Bone marrow aspirate smear:
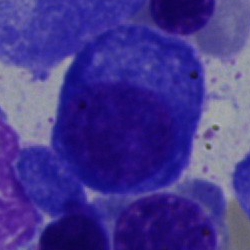

Q: What type of cell is this?
A: A plasma cell.